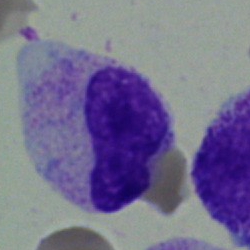Showing a metamyelocyte.